Pappenheim-stained; bone marrow smear
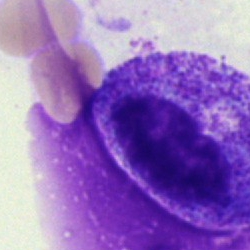 Classification — myelocyte.